Bone marrow smear: 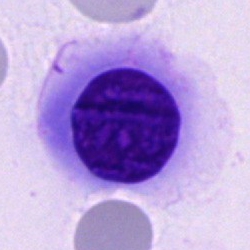

Specimen: bone marrow aspirate smear.
Classification: nucleated red blood cell.
Lineage: erythroid.